250 by 250 pixels. Bone marrow smear:
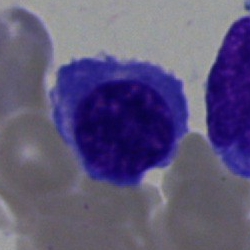The cell type is nucleated red cell.